Bone marrow smear:
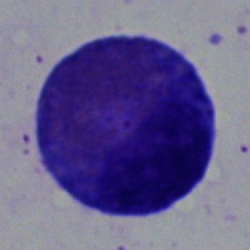 Specimen: bone marrow aspirate smear.
Morphological class: eosinophilic granulocyte.
Lineage: myeloid.